Bone marrow smear:
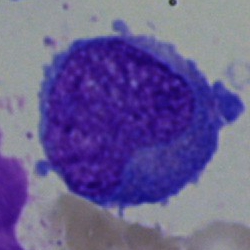Blast cell.